Bone marrow smear:
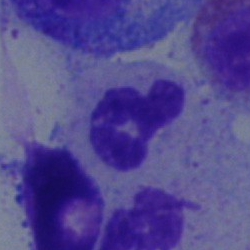Segmented neutrophil.